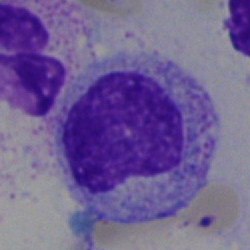

Q: What type of cell is this?
A: This is a metamyelocyte.